Peripheral blood film — 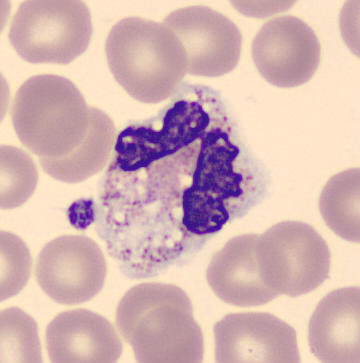
Morphological class = neutrophil (segmented).